Image size 250×250. Bone marrow aspirate smear.
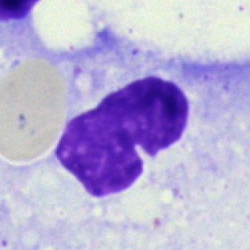Morphology → artefact.